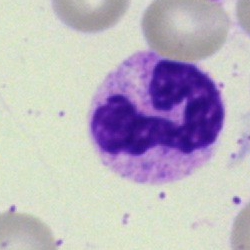 Classification = polymorphonuclear neutrophil.